Bone marrow aspirate smear; 250×250 px — 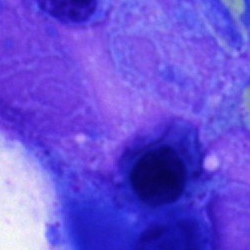

Cell = artefact.